Pappenheim-stained · bone marrow aspirate smear
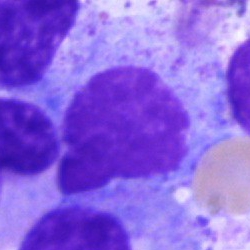

Showing an artefact.